Bone marrow smear: 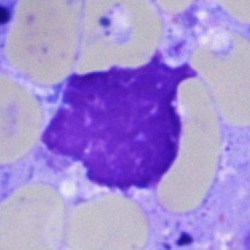

{"cell_type": "artefact"}